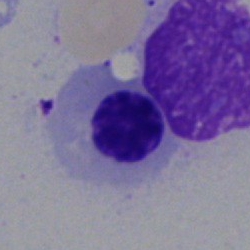

Bone marrow smear showing a normoblast.